Bone marrow aspirate smear; Pappenheim-stained; single-cell crop:
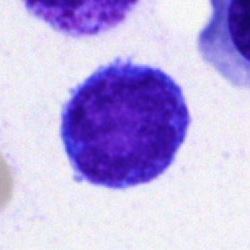 Specimen: bone marrow aspirate smear.
Cell type: lymphocyte.